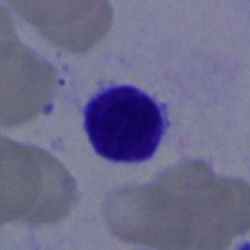
Showing a lymphocyte.